Bone marrow aspirate smear — 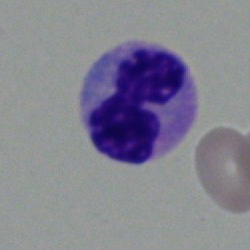 Specimen: bone marrow smear.
Classification: segmented neutrophil.